Bone marrow aspirate smear:
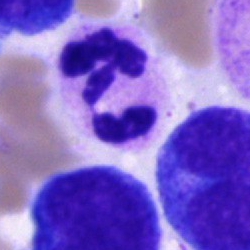

Morphology — polymorphonuclear neutrophil.